Bone marrow smear.
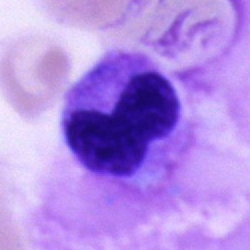
Q: What is shown here?
A: It is a neutrophil (band).